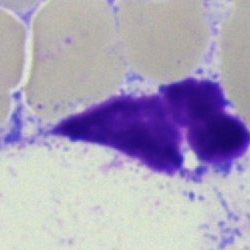
Specimen: bone marrow aspirate smear.
Morphological class: artifact.